Single-cell crop; 250×250 px; bone marrow aspirate smear:
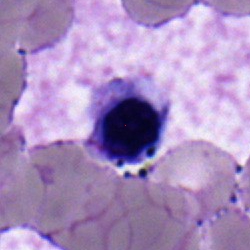 Morphological class: normoblast.